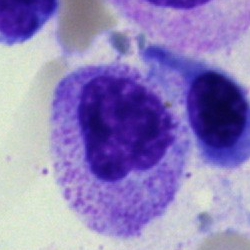 Cell — myelocyte.